Bone marrow aspirate smear
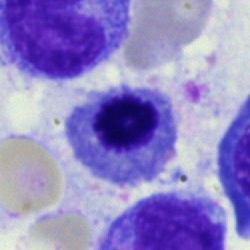The morphological class is nucleated red cell.